Bone marrow smear; brightfield microscopy, 40× oil immersion; single-cell crop.
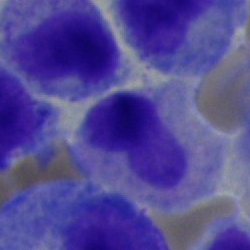
The cell type is neutrophil (band).